Cropped around one cell · bone marrow aspirate smear · 250 by 250 pixels.
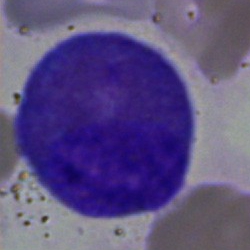
The cell shown is an eosinophil.